Bone marrow smear.
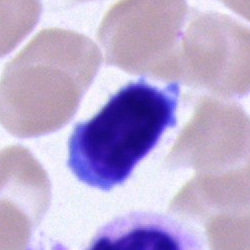Morphology → lymphocyte.